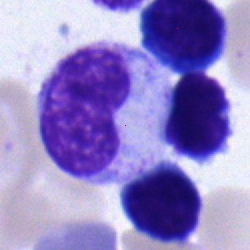 Q: What is shown here?
A: A metamyelocyte.